Brightfield, 40× oil-immersion objective. Cell of interest centered in the field. Bone marrow aspirate smear.
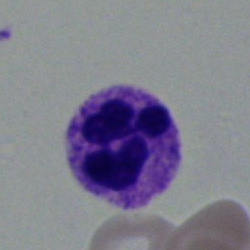

Specimen: bone marrow aspirate smear.
Classification: neutrophil (segmented).